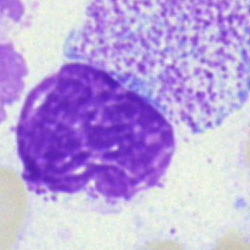
Q: What is shown here?
A: Artifact.